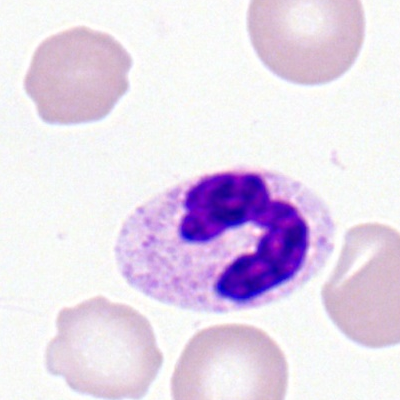
Cell: polymorphonuclear neutrophil.